Bone marrow smear — 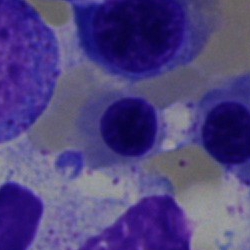 The cell shown is a normoblast.